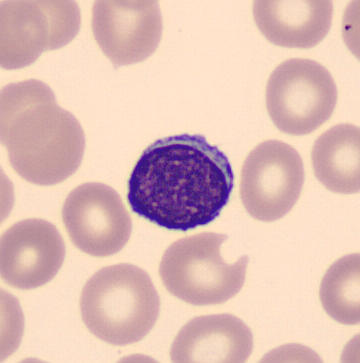
Q: What cell is this?
A: It is a lymphocyte.

Image: Peripheral blood film.